Bone marrow smear; 40× oil immersion; field centered on one cell:
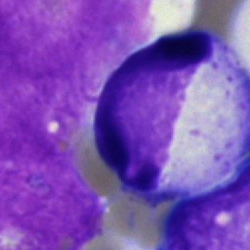
The cell shown is an artifact.